Bone marrow aspirate smear — 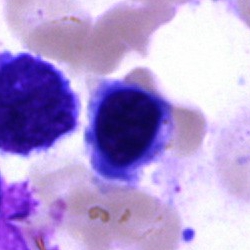 Showing an erythroblast.